May-Grünwald-Giemsa/Pappenheim stain. Bone marrow smear. Brightfield, 40× oil-immersion objective:
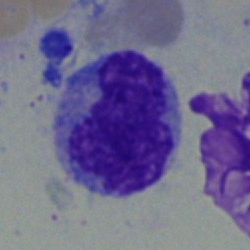 Q: Identify the cell.
A: This is a monocyte.